Cell of interest centered in the field · 40× objective, oil immersion · bone marrow aspirate smear: 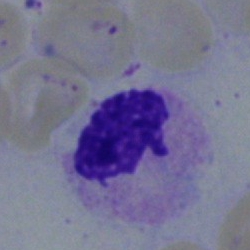
Cell at the center identified as a neutrophil (segmented).